CellaVision DM96 digital cell image · peripheral blood film · image size 360×363: 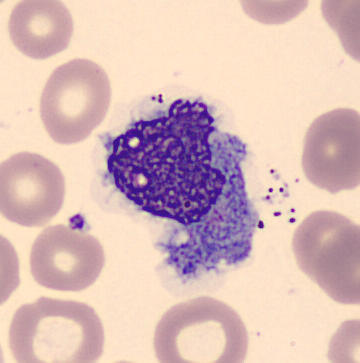

Impression → monocyte.